Brightfield microscopy, 40× oil immersion. Bone marrow aspirate smear. 250×250 — 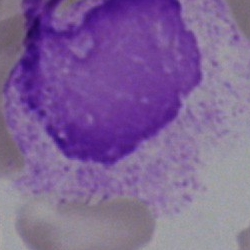 This is an artifact.